Bone marrow aspirate smear. Pappenheim-stained. 40× objective, oil immersion — 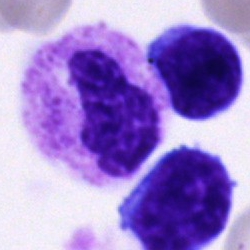

Morphology — segmented neutrophil.